May-Grünwald-Giemsa/Pappenheim stain; bone marrow smear; single-cell crop:
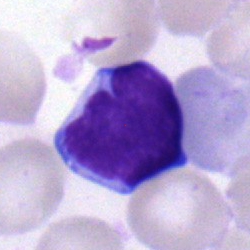

A lymphocyte.